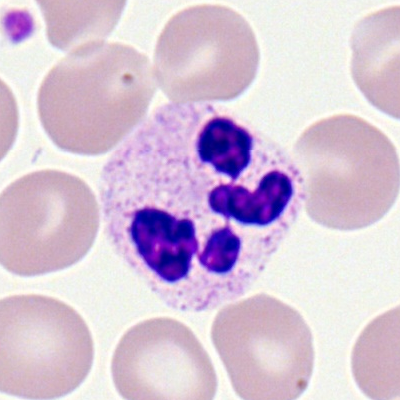

The cell shown is a segmented neutrophil.